Bone marrow aspirate smear
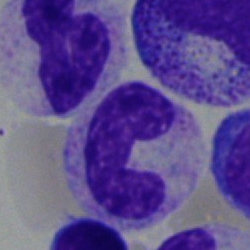Specimen: bone marrow aspirate smear.
Cell: band-form neutrophil.